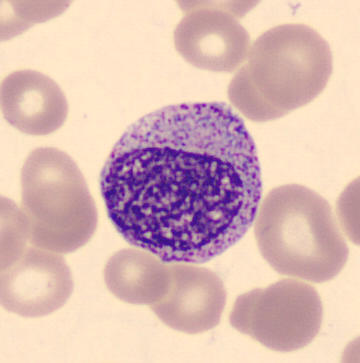Peripheral blood smear; 360×363. Showing a myelocyte.